Bone marrow aspirate smear — 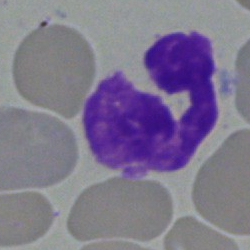

The cell shown is a neutrophil (segmented).